MGG-stained. Bone marrow smear
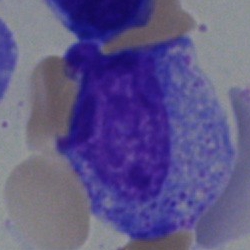
Specimen: bone marrow aspirate smear.
Cell: myelocyte.